Bone marrow aspirate smear — 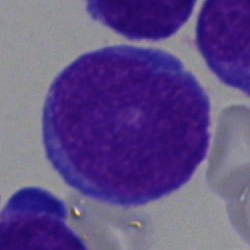

The cell shown is a blast.